Bone marrow smear · 250 by 250 pixels · brightfield microscopy, 40× oil immersion — 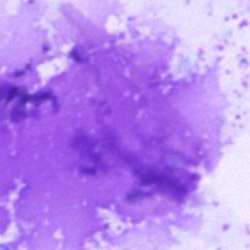
Showing an artifact.